May-Grünwald-Giemsa stain · bone marrow aspirate smear · 40× objective, oil immersion: 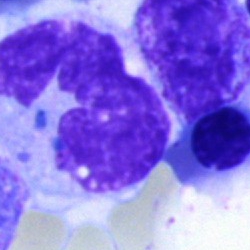Morphology consistent with an artifact.